Bone marrow smear. 250×250 — 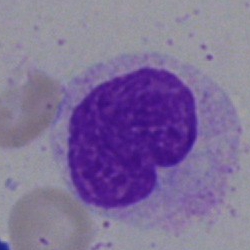Specimen: bone marrow aspirate smear.
Morphological class: artefact.